Bone marrow aspirate smear — 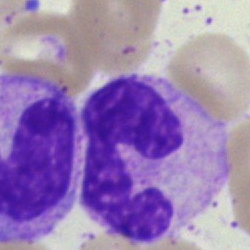 Q: What type of cell is this?
A: This is a neutrophil (segmented).